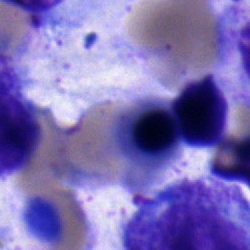The classification is nucleated red blood cell.